MGG-stained. Bone marrow smear — 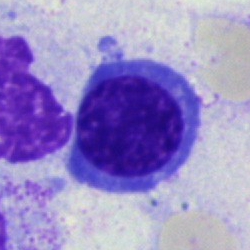 Morphological class — nucleated red blood cell.